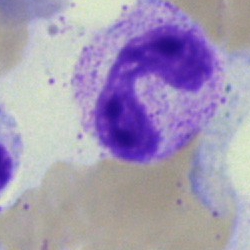 Q: Identify the cell.
A: This is a polymorphonuclear neutrophil.